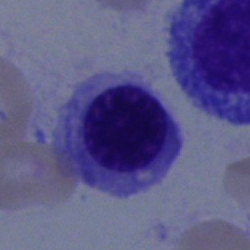The cell shown is an erythroblast.